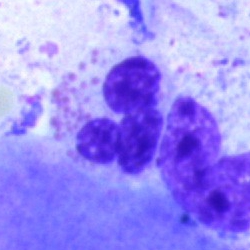Morphology consistent with a polymorphonuclear neutrophil.